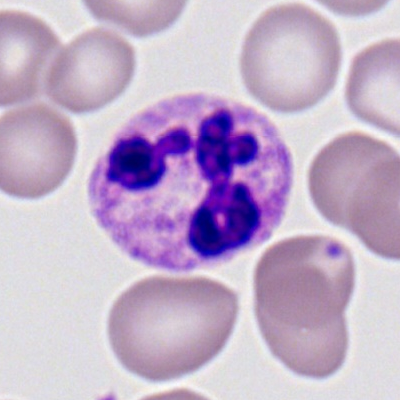

Morphology — segmented neutrophil.